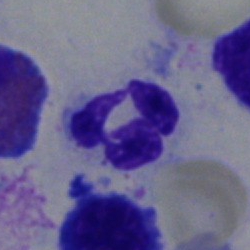Specimen: bone marrow aspirate smear.
Cell type: polymorphonuclear neutrophil.